Peripheral blood smear
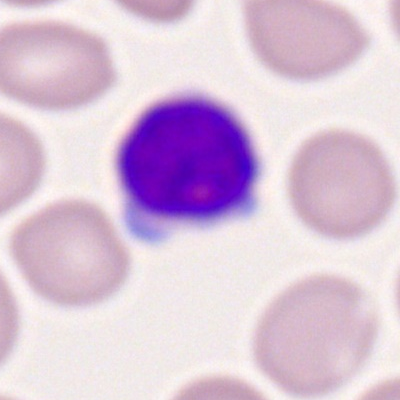

Impression → typical lymphocyte.